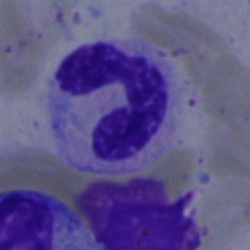 Q: Identify the cell.
A: It is a polymorphonuclear neutrophil.